Bone marrow smear: 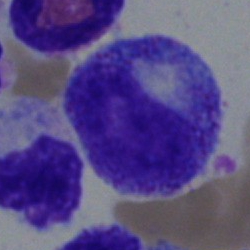
Q: What is shown here?
A: It is a myelocyte.